May-Grünwald-Giemsa/Pappenheim stain · 250 by 250 pixels · bone marrow smear — 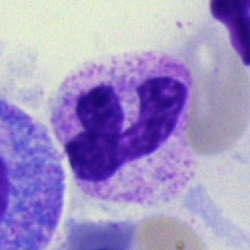
Q: What is shown here?
A: It is a polymorphonuclear neutrophil.